Peripheral blood film. 100× oil immersion:
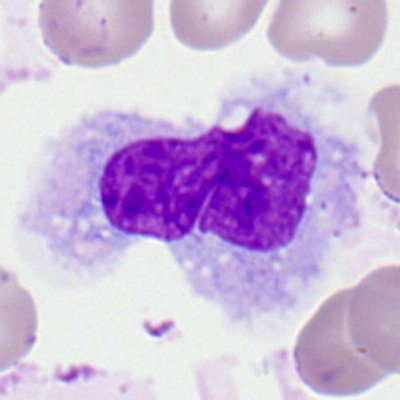 Morphology consistent with a monocyte.